Bone marrow aspirate smear:
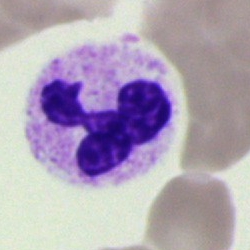
Cell at the center identified as a polymorphonuclear neutrophil.